Bone marrow smear: 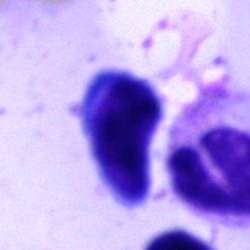

Classification: lymphocyte.